Bone marrow aspirate smear · 40× oil immersion:
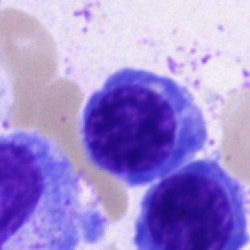 Showing an erythroblast.